Bone marrow smear. May-Grünwald-Giemsa/Pappenheim stain.
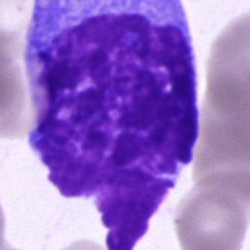 An unidentifiable cell.